40× objective, oil immersion; MGG-stained; bone marrow aspirate smear: 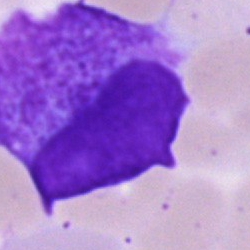
Q: What type of cell is this?
A: A blast cell.